Cell of interest centered in the field; peripheral blood smear; M8 digital microscope (Precipoint), 100× oil immersion: 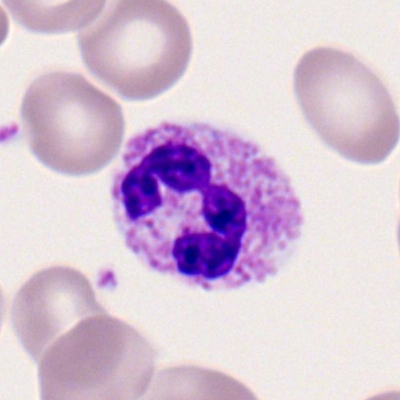

A segmented neutrophil.